May-Grünwald-Giemsa stain. Bone marrow aspirate smear:
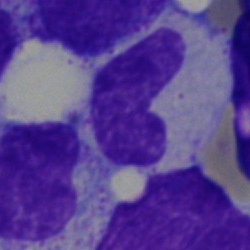The cell shown is a band-form neutrophil.